250×250. Bone marrow aspirate smear:
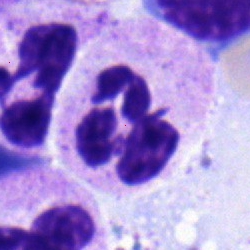

Q: Identify the cell.
A: A neutrophil (segmented).